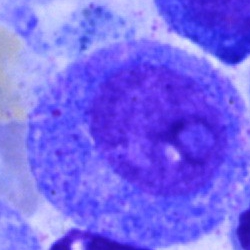 Impression — promyelocyte.